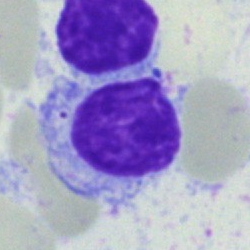The cell type is lymphocyte.